Bone marrow smear · field centered on one cell:
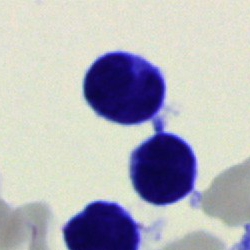Cell = lymphocyte.